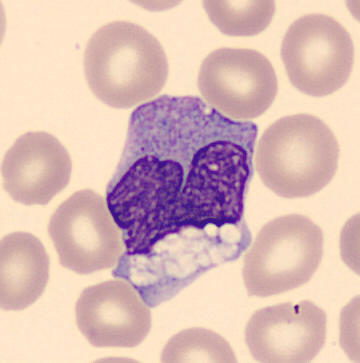

Morphological class — monocyte.

Preparation: MGG stain. Peripheral blood smear. 360×363.